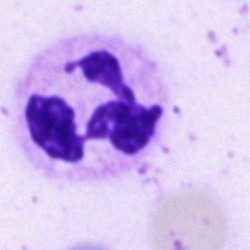 Q: What cell is this?
A: It is a polymorphonuclear neutrophil.